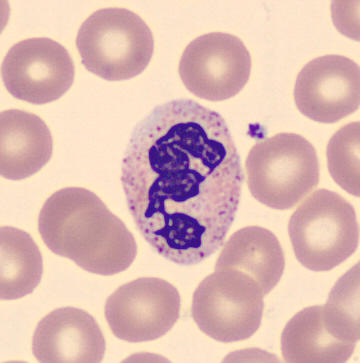

Impression — neutrophil (segmented).

Automated cell imaging (CellaVision DM96) · peripheral blood smear · cropped around one cell.